Bone marrow aspirate smear · image size 250×250:
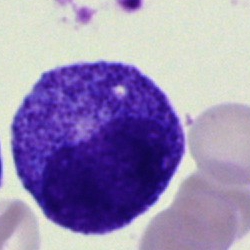

This is a promyelocyte.